250×250. Bone marrow aspirate smear: 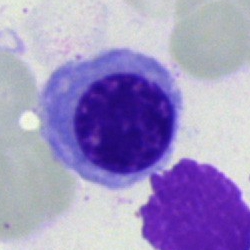

Cell at the center identified as a normoblast.